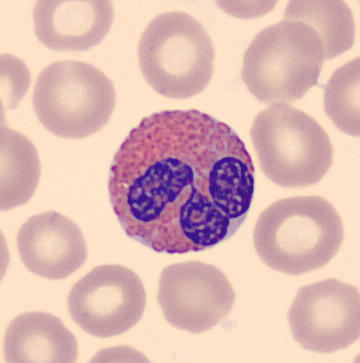
This is an eosinophil.
Peripheral blood smear; automated cell imaging (CellaVision DM96).